Bone marrow smear; 40× oil immersion — 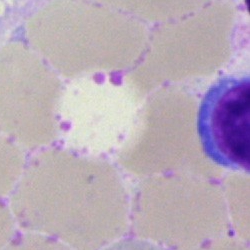
Q: What is shown here?
A: An artifact.